MGG-stained · bone marrow smear:
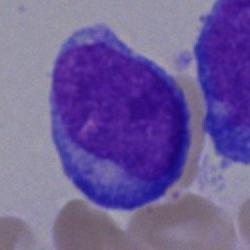
Showing a blast cell.